Bone marrow smear · 40× objective, oil immersion · cropped around one cell.
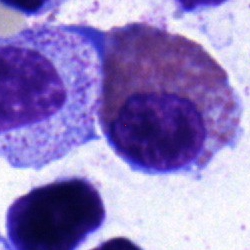
An eosinophil.